Bone marrow smear: 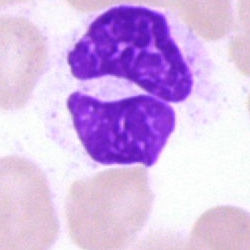
Q: What is shown here?
A: Artefact.